250×250 px; bone marrow smear — 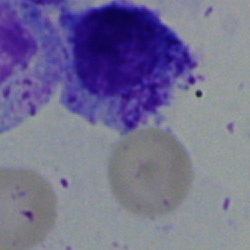Q: What is shown here?
A: A myelocyte.